40× oil immersion. Bone marrow smear. Image size 250×250:
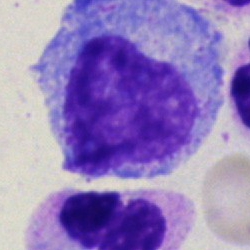
Q: Identify the cell.
A: This is a progranulocyte.